Bone marrow smear. May-Grünwald-Giemsa/Pappenheim stain — 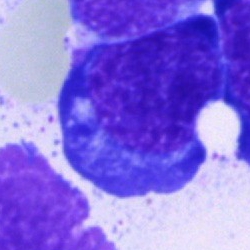
The cell type is nucleated red blood cell.